Peripheral blood smear — 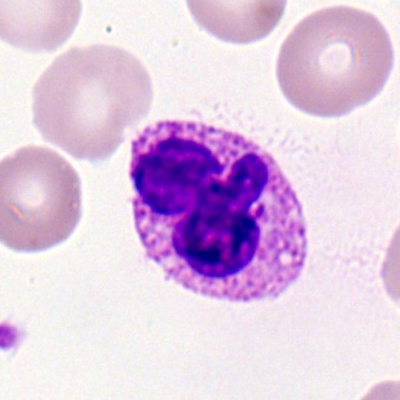
Basophilic granulocyte.